Bone marrow smear; 250×250 px; brightfield microscopy, 40× oil immersion.
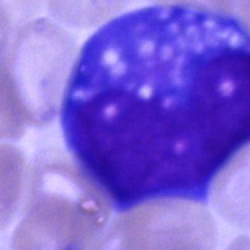Q: What cell is this?
A: Blast.